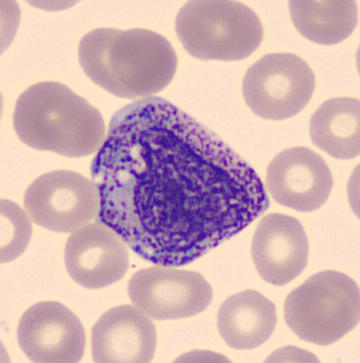 Preparation: Peripheral blood film.

Classification = metamyelocyte.